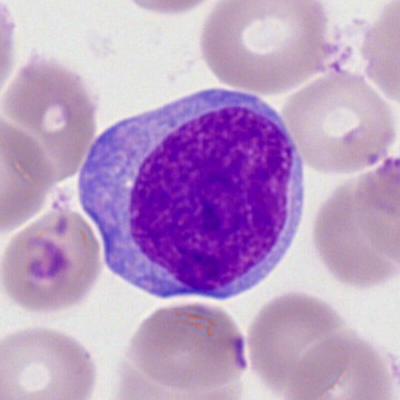Cell = myeloid blast.